Cell of interest centered in the field · 40× oil immersion · bone marrow aspirate smear:
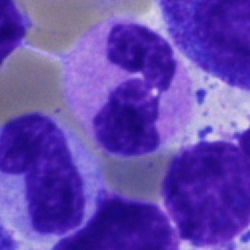 Cell — polymorphonuclear neutrophil.